MGG-stained. Bone marrow aspirate smear. Single-cell crop: 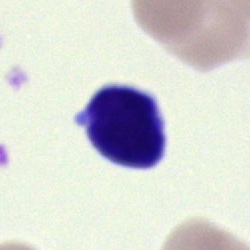
The classification is lymphocyte.